Bone marrow smear · brightfield, 40× oil-immersion objective.
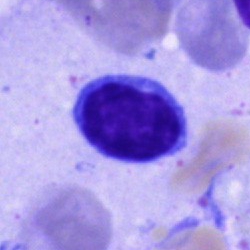 Q: Which cell type is shown here?
A: This is a lymphocyte.